Single-cell crop · bone marrow smear — 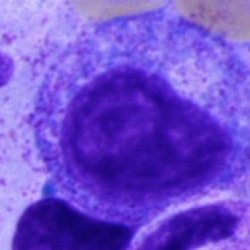
Cell at the center identified as a progranulocyte.